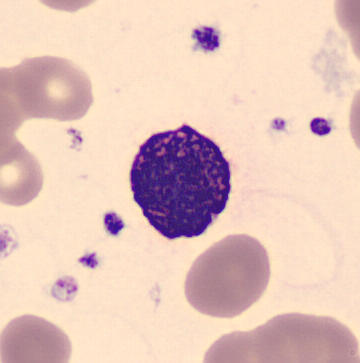 Preparation: CellaVision DM96 · peripheral blood smear. The cell type is basophil.